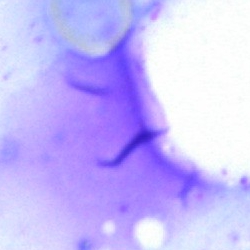
Q: What is shown here?
A: An artefact.